Bone marrow aspirate smear · cropped around one cell · 250×250 px — 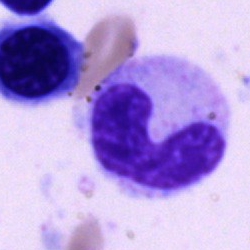

Cell: band neutrophil.